Single-cell crop · bone marrow aspirate smear · May-Grünwald-Giemsa stain — 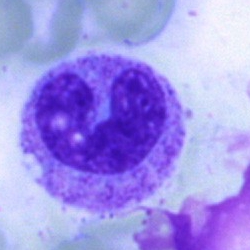 The classification is stab cell.